Bone marrow aspirate smear:
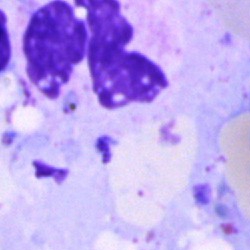Q: What type of cell is this?
A: It is a segmented neutrophil.